Bone marrow aspirate smear:
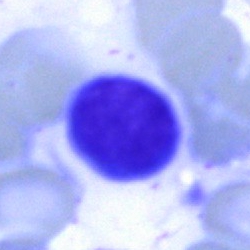Q: What is the morphological classification of this cell?
A: This is a lymphocyte.